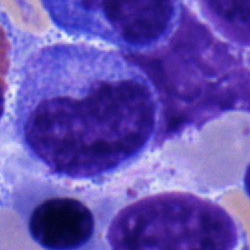 Morphological class: monocyte.